Bone marrow smear: 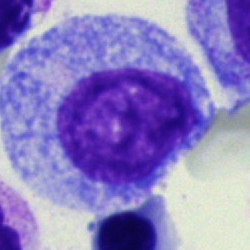
Cell type = progranulocyte.